Bone marrow smear:
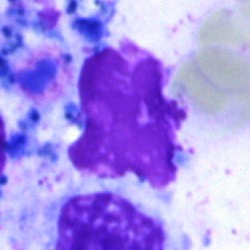

The cell shown is an artifact.